Bone marrow smear · cropped around one cell.
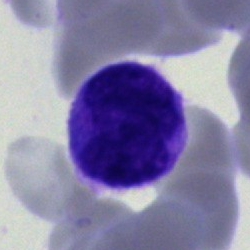Showing a lymphocyte.